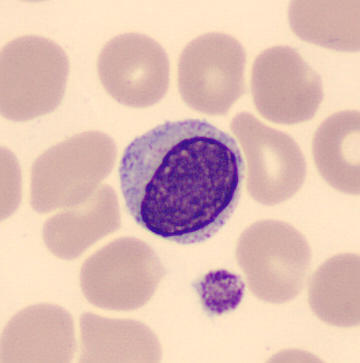

Q: What is this?
A: A lymphocyte.